Peripheral blood film — 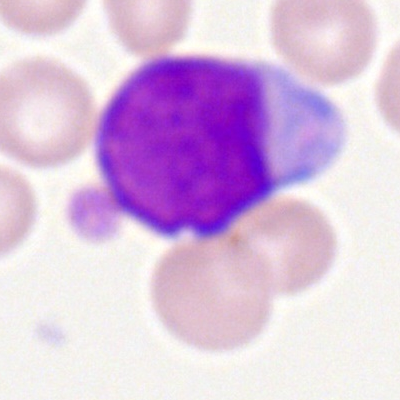 Cell at the center identified as a myeloid blast.